Image size 250×250. Bone marrow smear — 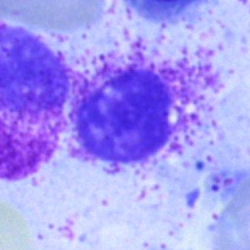 Specimen: bone marrow smear.
Cell type: artifact.